Image size 250×250. Bone marrow aspirate smear:
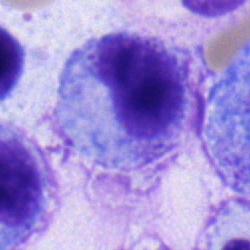

Cell type — segmented neutrophil.